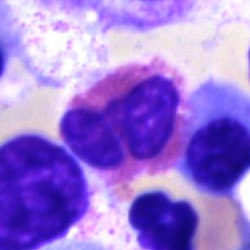

Single-cell crop from a bone marrow smear: eosinophilic granulocyte.